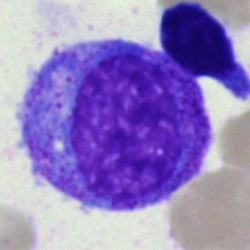
Q: What is the morphological classification of this cell?
A: A promyelocyte.